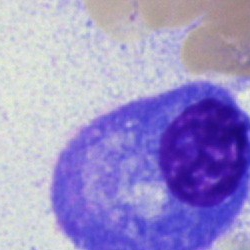

Bone marrow aspirate smear, cell at the center — plasmacyte.